Bone marrow smear — 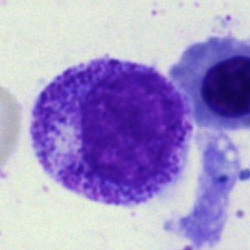

Q: What cell is this?
A: It is a myelocyte.